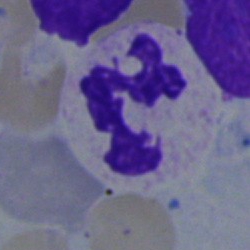

Single-cell crop from a bone marrow smear: segmented neutrophil.